Bone marrow smear · 40× objective, oil immersion: 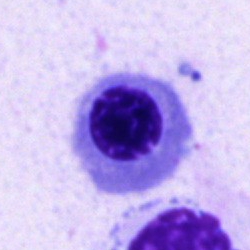{"cell_type": "nucleated red cell"}